40× objective, oil immersion. Single-cell crop. Bone marrow smear
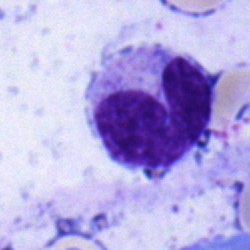The cell shown is a band-form neutrophil.